Bone marrow smear · brightfield, 40× oil-immersion objective.
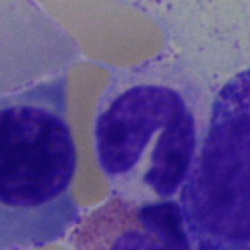A segmented neutrophil.